Bone marrow aspirate smear: 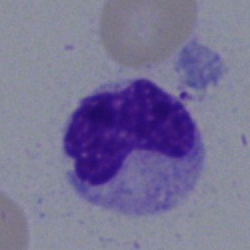 Impression → band neutrophil.